Bone marrow smear: 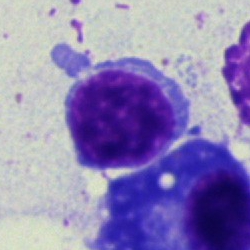{"cell_type": "lymphocyte", "lineage": "lymphoid"}